Bone marrow aspirate smear; cell of interest centered in the field.
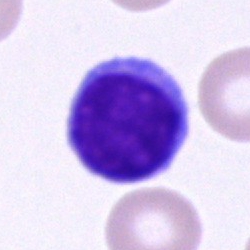
Morphological class: lymphocyte.